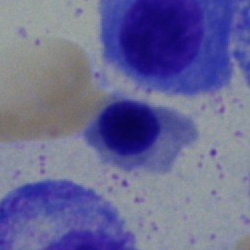
Q: What is the morphological classification of this cell?
A: Erythroblast.